Bone marrow aspirate smear
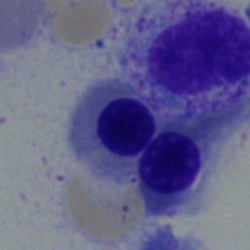
{"cell_type": "normoblast"}